Bone marrow smear — 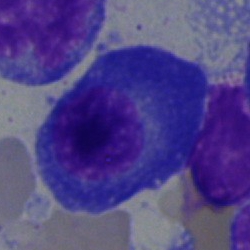
Showing a plasma cell.